Bone marrow aspirate smear: 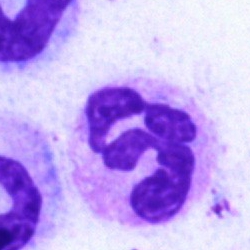 Impression — segmented neutrophil.